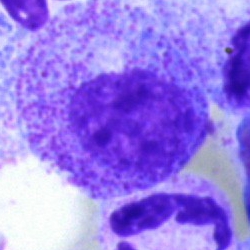 Cell at the center identified as a myelocyte.